Image size 250×250; bone marrow aspirate smear:
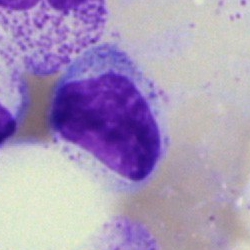
Specimen: bone marrow smear.
Classification: lymphocyte.
Lineage: lymphoid.